Bone marrow smear: 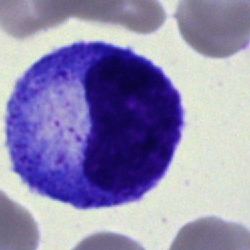

The cell type is promyelocyte.